Bone marrow aspirate smear · 40× oil immersion: 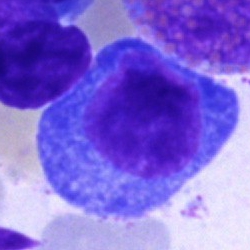Q: What is shown here?
A: Plasmacyte.